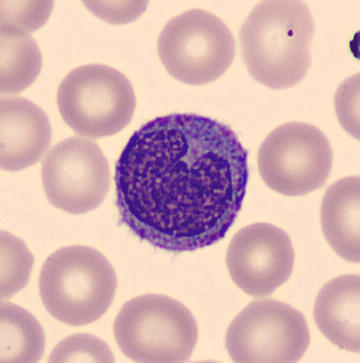

Cell — monocyte.

Image: Peripheral blood film · single-cell crop · MGG stain.